Bone marrow smear: 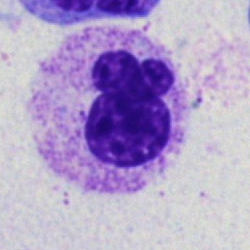 Q: Which cell type is shown here?
A: Segmented neutrophil.